Brightfield microscopy, 40× oil immersion. Single-cell crop. Bone marrow smear:
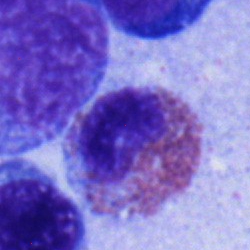

An eosinophil.